Bone marrow smear:
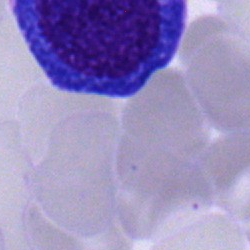Impression — plasmacyte.